Bone marrow aspirate smear · cropped around one cell:
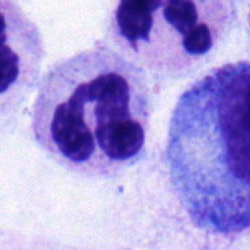This is a segmented neutrophil.